Cell of interest centered in the field; 40× oil immersion; bone marrow smear
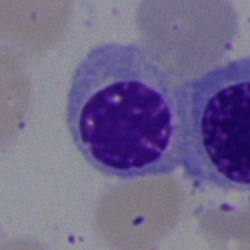

Showing a normoblast.